Bone marrow aspirate smear.
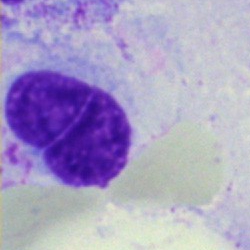

Classification: artifact.